Bone marrow aspirate smear. Brightfield microscopy, 40× oil immersion.
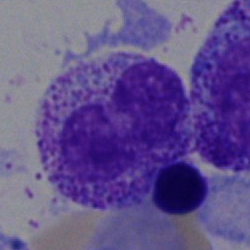

The cell is metamyelocyte.